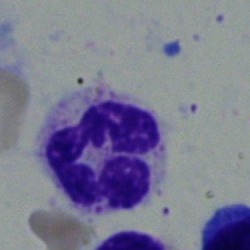

A neutrophil (segmented).